May-Grünwald-Giemsa stain; brightfield, 40× oil-immersion objective; bone marrow aspirate smear — 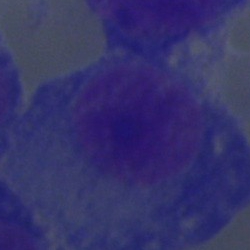
Morphology — plasma cell.